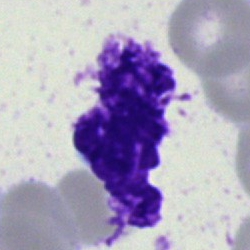 Q: What is shown here?
A: It is an artifact.